Cropped around one cell; bone marrow smear; image size 250×250:
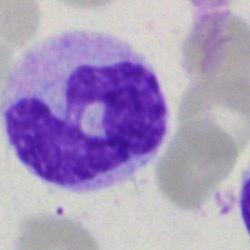

Classification: monocyte.